Bone marrow smear: 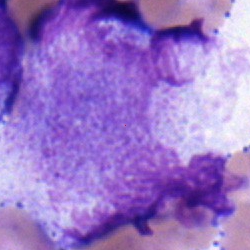Cell: blast.